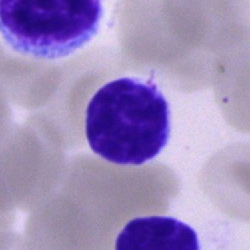

Q: Which cell type is shown here?
A: This is a lymphocyte.